Bone marrow aspirate smear: 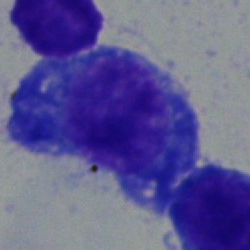

Impression — plasmacyte.